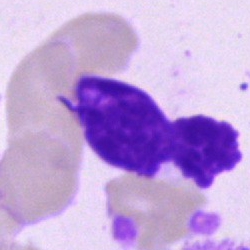Q: What is shown here?
A: This is an artefact.